Bone marrow smear: 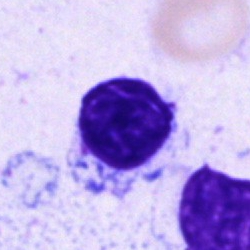 Cell = lymphocyte.